Bone marrow aspirate smear.
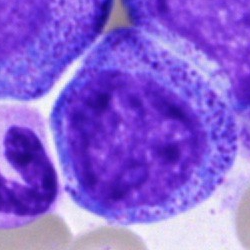 This is a promyelocyte.